Bone marrow aspirate smear.
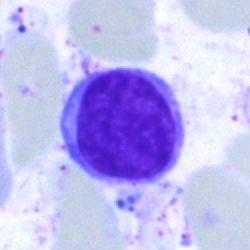 This is a lymphocyte.